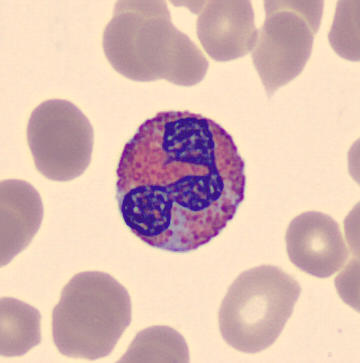Peripheral blood smear; automated cell imaging (CellaVision DM96).

Q: What is the morphological classification of this cell?
A: This is an eosinophil.